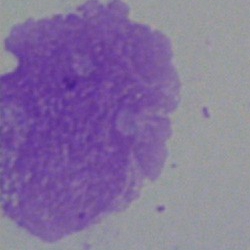

Bone marrow aspirate smear, cell at the center — artefact.